Bone marrow aspirate smear; brightfield microscopy, 40× oil immersion:
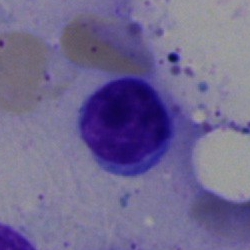Specimen: bone marrow aspirate smear.
Cell: lymphocyte.
Lineage: lymphoid.